Cell of interest centered in the field · bone marrow aspirate smear:
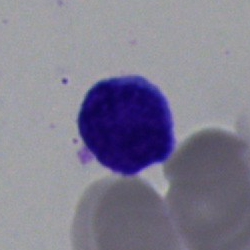Impression → lymphocyte.